Bone marrow aspirate smear — 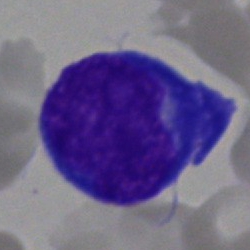
The classification is unidentifiable cell.